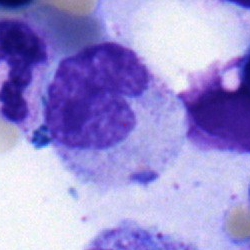 Q: What is shown here?
A: It is a band-form neutrophil.